Bone marrow aspirate smear
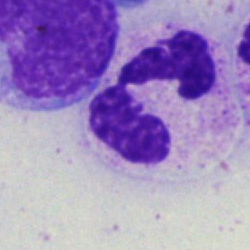
Morphological class — polymorphonuclear neutrophil.